Brightfield, 40× oil-immersion objective; bone marrow aspirate smear: 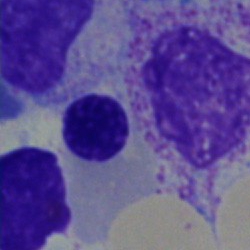

This is a normoblast.